Bone marrow smear
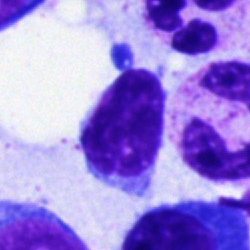 Impression — lymphocyte.